Peripheral blood smear · single-cell crop.
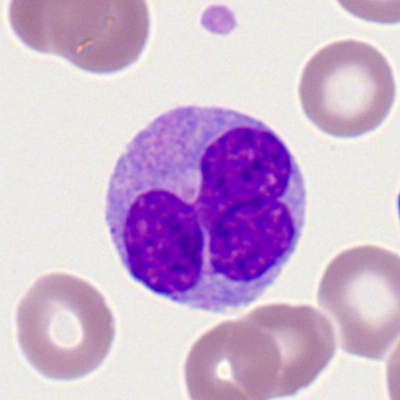

Morphology — monocyte.